400×400. Peripheral blood smear. Cropped around one cell: 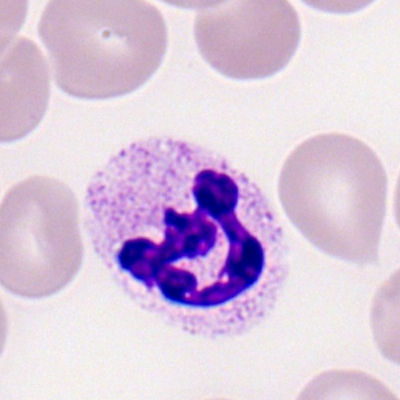 The cell shown is a neutrophil (segmented).